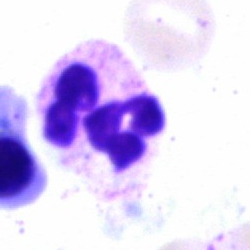
Q: What cell is this?
A: This is a segmented neutrophil.